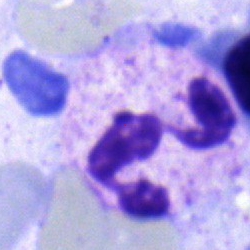
Morphology → segmented neutrophil.